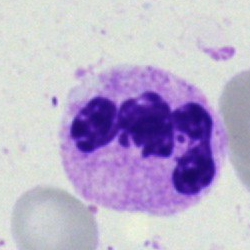
Cell type — segmented neutrophil.